100× oil immersion. Peripheral blood film: 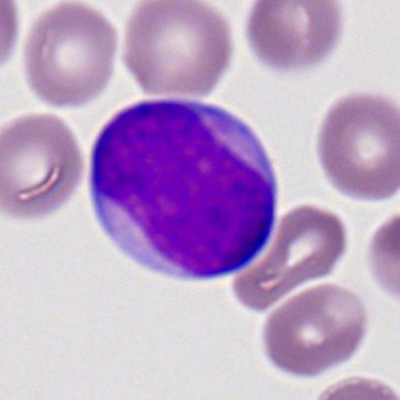

Q: What is the morphological classification of this cell?
A: A myeloblast.